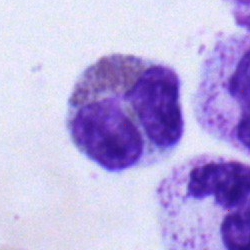An eosinophilic granulocyte.